CellaVision DM96; 360 by 363 pixels; peripheral blood film: 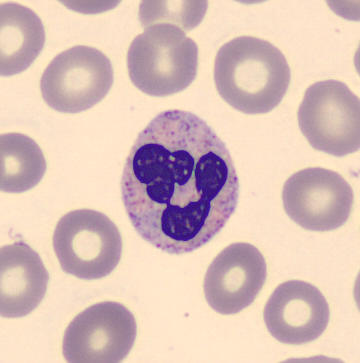 Identified as a polymorphonuclear neutrophil.